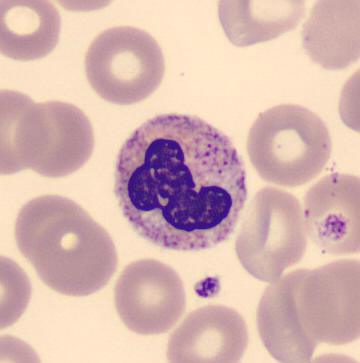A stab cell.

Peripheral blood film.